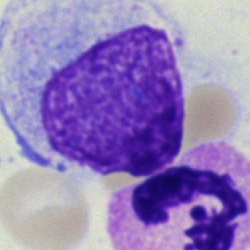Morphology → artefact.